Bone marrow smear
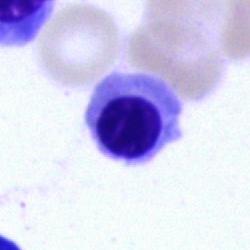Cell — normoblast.